40× oil immersion · 250×250 px · bone marrow smear
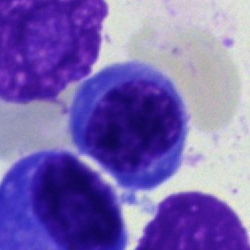

Q: What is the morphological classification of this cell?
A: Plasma cell.